Bone marrow smear.
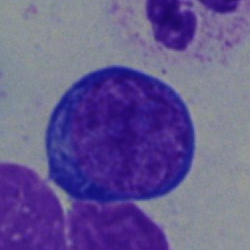 A proerythroblast.